Bone marrow aspirate smear: 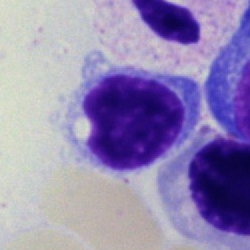 The morphological class is lymphocyte.